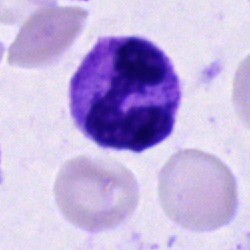
Single-cell crop from a bone marrow smear: polymorphonuclear neutrophil.